Bone marrow smear:
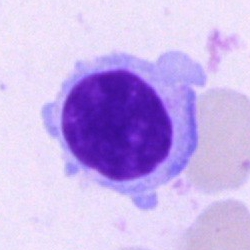 {"cell_type": "lymphocyte"}